Bone marrow smear:
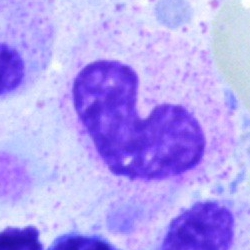Morphology → band neutrophil.